Cell of interest centered in the field · bone marrow aspirate smear — 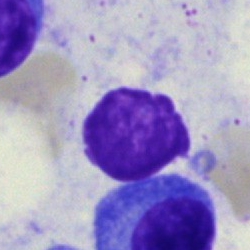
Cell type: artefact.